Bone marrow smear; Pappenheim-stained: 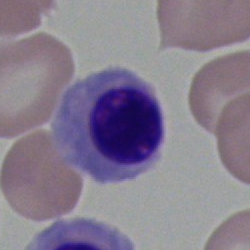The cell type is nucleated red blood cell.